Bone marrow aspirate smear:
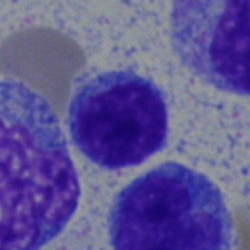 Q: What is shown here?
A: A lymphocyte.